40× objective, oil immersion · image size 250×250 · bone marrow smear — 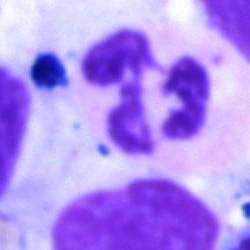

Segmented neutrophil.